Bone marrow smear: 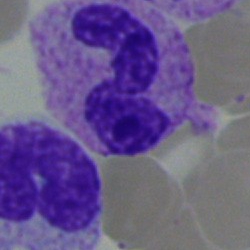

Cell type = band-form neutrophil.